250 by 250 pixels · bone marrow aspirate smear · Pappenheim-stained.
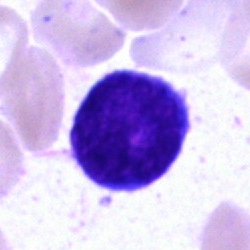Cell at the center identified as a blast.